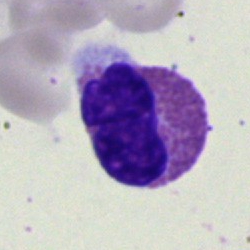
Q: What is shown here?
A: Eosinophilic granulocyte.